Cropped around one cell; bone marrow smear — 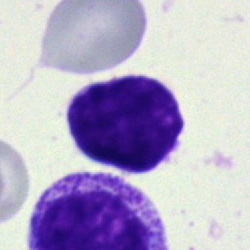
Cell type: lymphocyte.